Bone marrow aspirate smear; Pappenheim-stained:
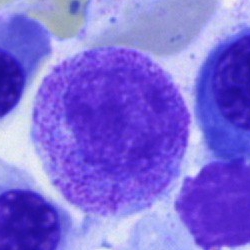

{"cell_type": "myelocyte"}